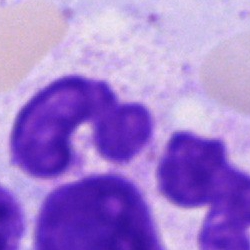
Q: What is shown here?
A: This is an artefact.